250×250 px. Bone marrow smear:
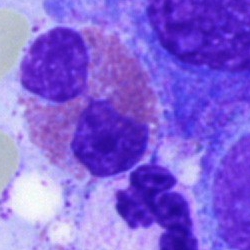Cell at the center identified as an eosinophil.